Single-cell crop; bone marrow aspirate smear — 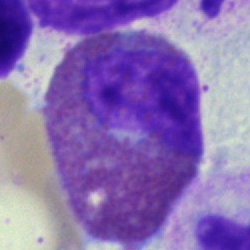
Showing an eosinophil.